Bone marrow aspirate smear.
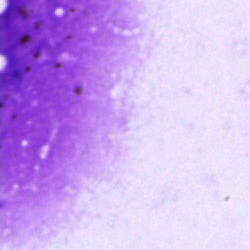An artifact.